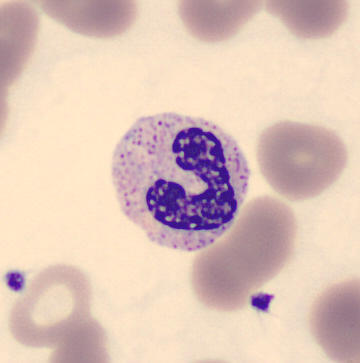
Specimen: peripheral blood smear.
Cell: band-form neutrophil.

Image: MGG-stained.